Bone marrow smear
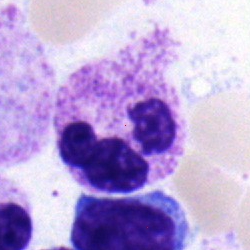

The cell type is polymorphonuclear neutrophil.